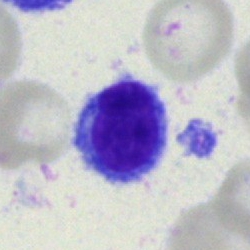 The classification is lymphocyte.